Bone marrow smear: 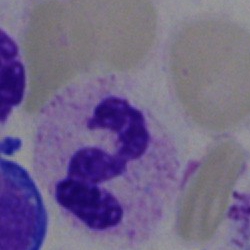

Q: What is shown here?
A: It is a neutrophil (segmented).